Bone marrow aspirate smear; 40× objective, oil immersion — 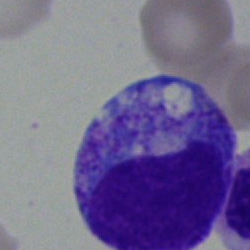Q: What is shown here?
A: Progranulocyte.